Bone marrow smear; 250×250; Pappenheim-stained:
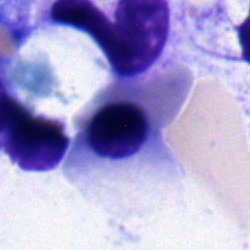

Specimen: bone marrow aspirate smear.
Cell: normoblast.
Lineage: erythroid.